Bone marrow aspirate smear:
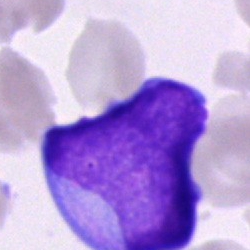 Q: Which cell type is shown here?
A: A blast.